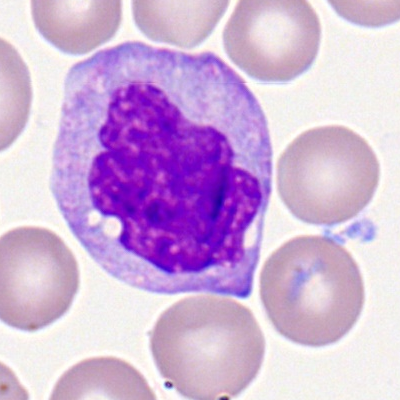
The morphological class is monocyte.